Bone marrow aspirate smear — 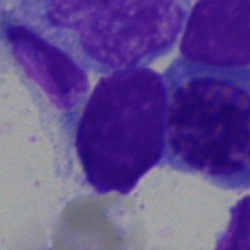

The cell type is lymphocyte.